Bone marrow smear
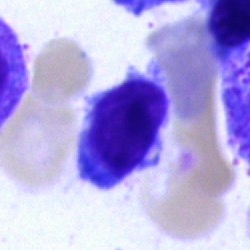
Showing a lymphocyte.